Bone marrow aspirate smear
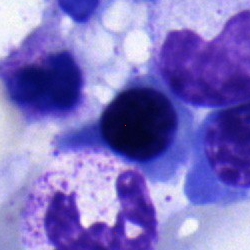
Showing a nucleated red cell.